Bone marrow smear:
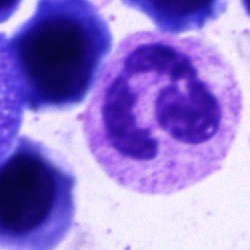
This is a neutrophil (segmented).